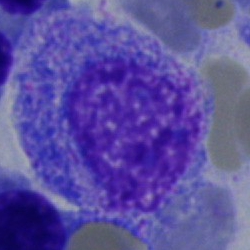
Q: What type of cell is this?
A: A progranulocyte.